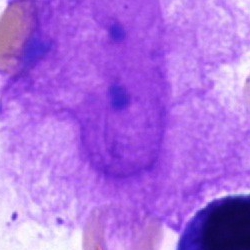 Specimen: bone marrow smear.
Cell type: artifact.